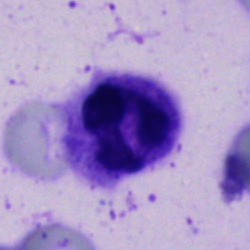 Morphology → polymorphonuclear neutrophil.